Brightfield microscopy, 40× oil immersion. Bone marrow aspirate smear:
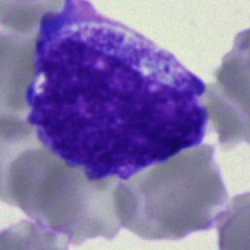 Showing a promyelocyte.